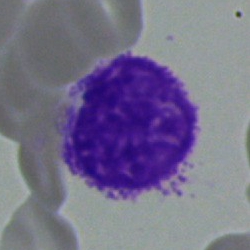Morphology consistent with an artifact.